Peripheral blood smear. 100× oil immersion, 14.14 px/µm. Romanowsky-type stain
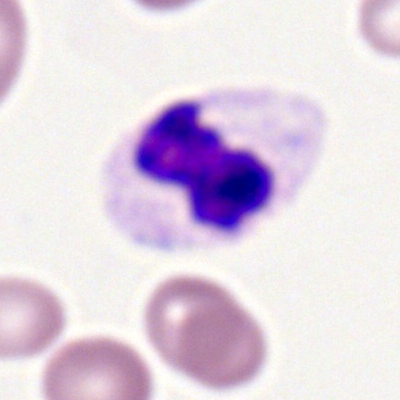 Specimen: peripheral blood film.
Cell: polymorphonuclear neutrophil.
Lineage: myeloid.